Bone marrow smear.
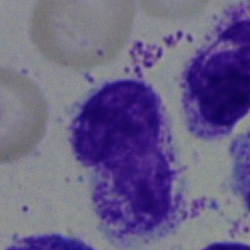 Morphology consistent with a neutrophil (segmented).